Bone marrow smear: 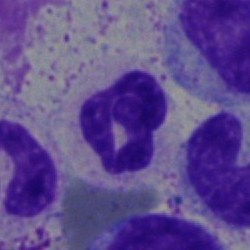
Morphological class: neutrophil (segmented).